Bone marrow aspirate smear:
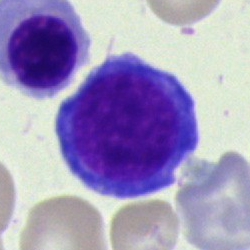Classification = normoblast.